Field centered on one cell. Bone marrow aspirate smear. 40× oil immersion — 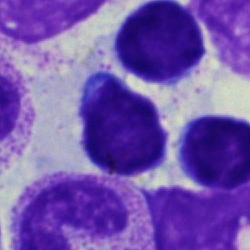 Impression → lymphocyte.